May-Grünwald-Giemsa stain; bone marrow smear:
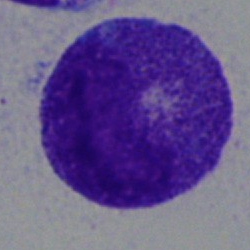 The cell shown is a promyelocyte.